Bone marrow smear · single-cell crop · 250 by 250 pixels.
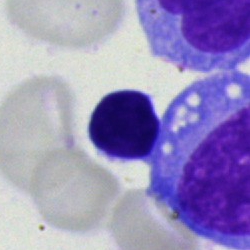 Lymphocyte.